250 by 250 pixels. Bone marrow aspirate smear.
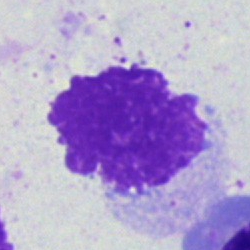
{"cell_type": "artefact"}